Bone marrow smear · cell of interest centered in the field.
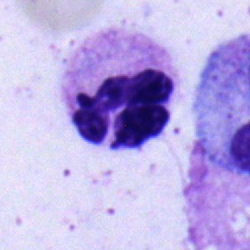
Q: Identify the cell.
A: Neutrophil (segmented).